Bone marrow aspirate smear · 250×250 px · May-Grünwald-Giemsa/Pappenheim stain
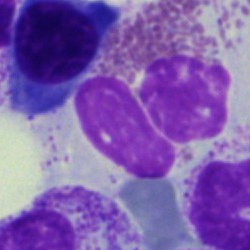

Specimen: bone marrow smear.
Cell type: eosinophilic granulocyte.